MGG-stained. Bone marrow smear — 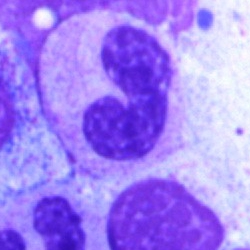
This is a band neutrophil.